May-Grünwald-Giemsa/Pappenheim stain; bone marrow smear; 250 by 250 pixels: 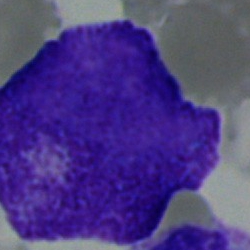A promyelocyte.